Bone marrow smear. Pappenheim-stained — 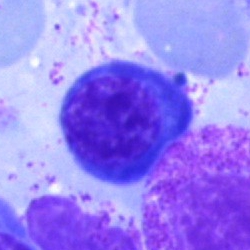{"cell_type": "nucleated red blood cell", "lineage": "erythroid"}